Bone marrow aspirate smear: 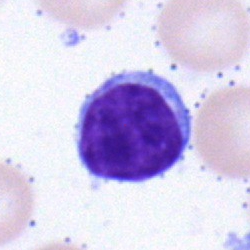

Lymphocyte.